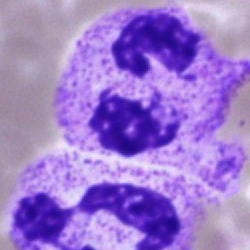Q: What is the morphological classification of this cell?
A: A segmented neutrophil.